Bone marrow smear
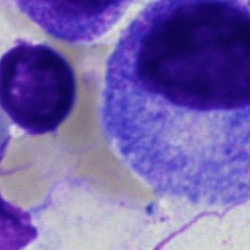
{"cell_type": "progranulocyte", "lineage": "myeloid"}